Bone marrow smear — 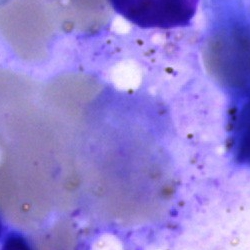

Morphological class — artefact.